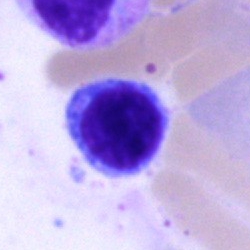

Showing a lymphocyte.